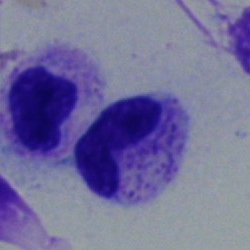{"cell_type": "neutrophil (band)", "lineage": "myeloid"}